Bone marrow smear — 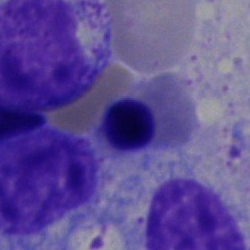
Cell at the center identified as a normoblast.